Bone marrow aspirate smear. Single-cell crop: 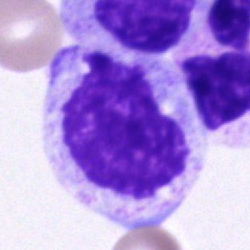 Q: Identify the cell.
A: This is a metamyelocyte.